Peripheral blood film — 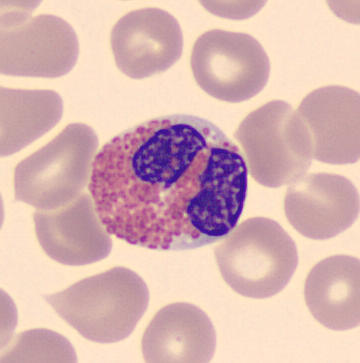 Showing an eosinophilic granulocyte.